Brightfield, 40× oil-immersion objective. Bone marrow smear:
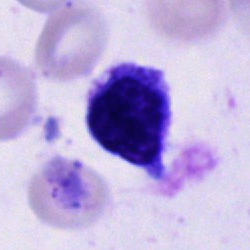
Cell = unidentifiable cell.